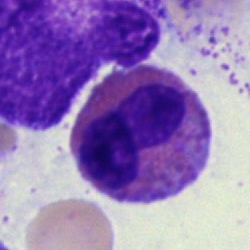Morphology — eosinophil.